250 by 250 pixels. MGG-stained. Bone marrow smear — 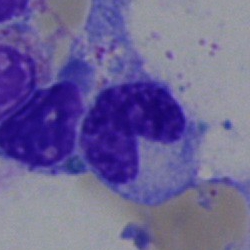

Stab cell.